Bone marrow smear:
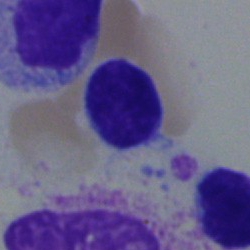 Showing a lymphocyte.